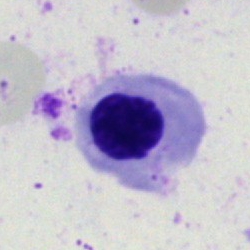 A nucleated red blood cell on a bone marrow smear.